Bone marrow aspirate smear: 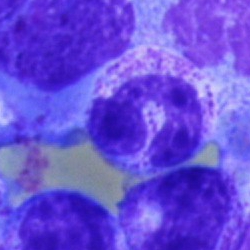Specimen: bone marrow smear.
Morphological class: polymorphonuclear neutrophil.